Bone marrow smear. 250 by 250 pixels. Cell of interest centered in the field
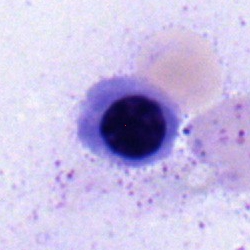 Specimen: bone marrow smear.
Morphological class: nucleated red blood cell.